Cell of interest centered in the field. Peripheral blood film
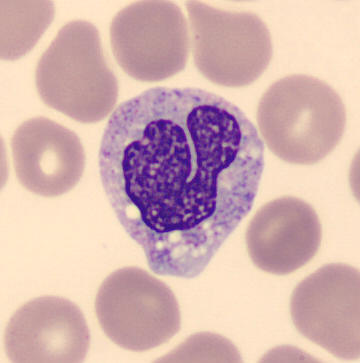
Impression — monocyte.